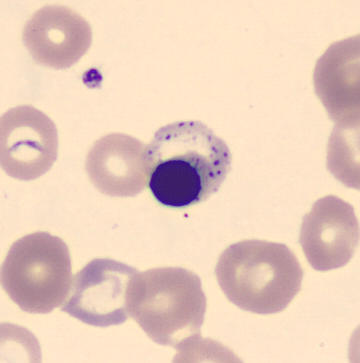Peripheral blood film. The cell type is erythroblast.